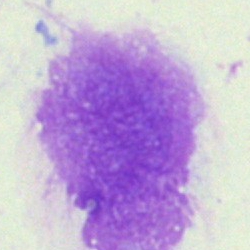
Q: What is shown here?
A: This is an artifact.